Bone marrow smear. May-Grünwald-Giemsa/Pappenheim stain. Cropped around one cell:
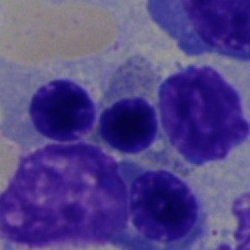 The cell shown is an erythroblast.